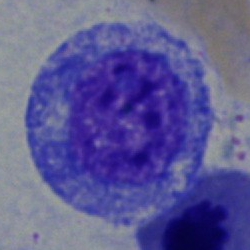Cell type = promyelocyte.